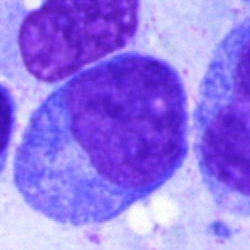 Impression → promyelocyte.